Bone marrow smear:
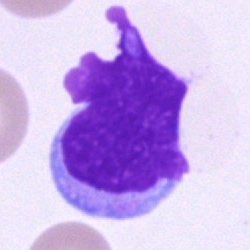

Specimen: bone marrow aspirate smear.
Classification: artifact.